Bone marrow smear · single-cell crop — 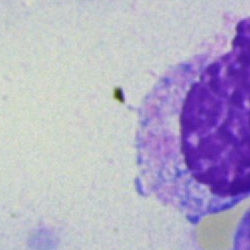

Showing an artefact.